Bone marrow aspirate smear · brightfield microscopy, 40× oil immersion.
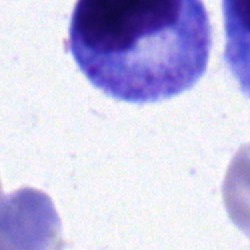

{"cell_type": "metamyelocyte", "lineage": "myeloid"}